May-Grünwald-Giemsa stain; bone marrow smear
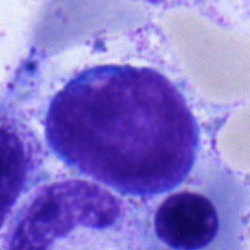
Specimen: bone marrow smear.
Cell type: pronormoblast.
Lineage: erythroid.